Bone marrow smear.
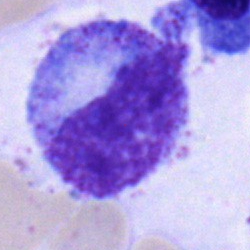
Metamyelocyte.